Bone marrow aspirate smear. Pappenheim-stained. Brightfield microscopy, 40× oil immersion
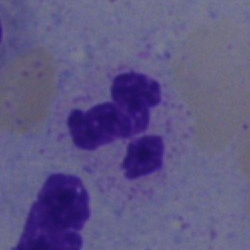

Morphological class: neutrophil (segmented).